40× objective, oil immersion · bone marrow aspirate smear:
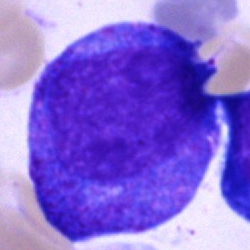 A progranulocyte.